Pappenheim-stained · bone marrow smear · 250 by 250 pixels: 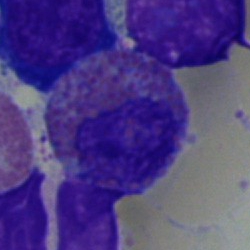Cell at the center identified as an eosinophilic granulocyte.